Bone marrow smear.
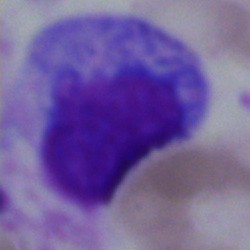 Specimen: bone marrow smear.
Classification: artefact.